Peripheral blood smear — 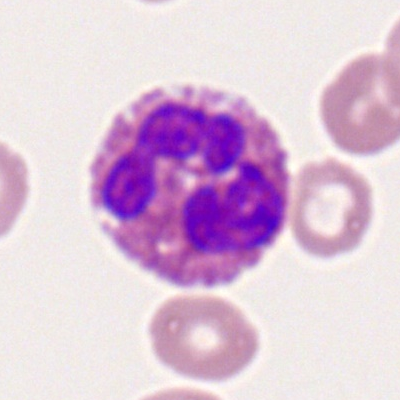
Morphology → eosinophilic granulocyte.